Bone marrow aspirate smear — 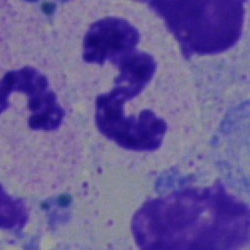
Showing a segmented neutrophil.